Bone marrow smear.
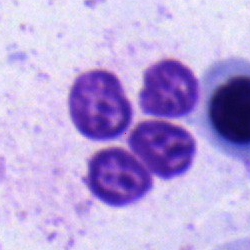
This is a neutrophil (segmented).